Peripheral blood smear; Romanowsky-type stain:
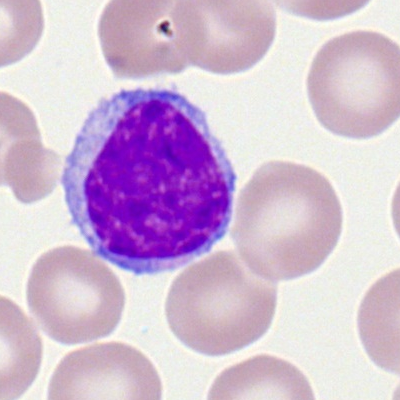
Impression → lymphocyte.